Bone marrow aspirate smear. 250 by 250 pixels: 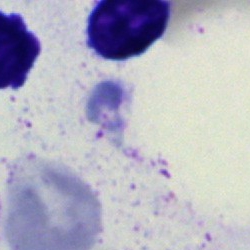
Morphological class: artifact.